Bone marrow aspirate smear: 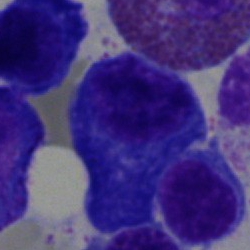 Morphological class — plasmacyte.